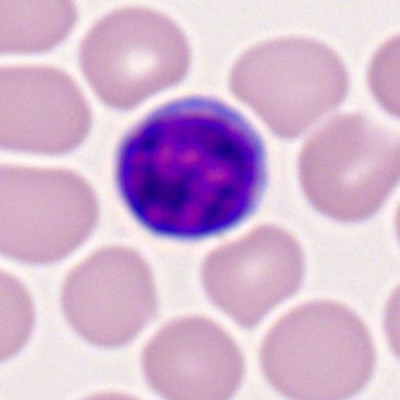

A lymphocyte.